Bone marrow smear:
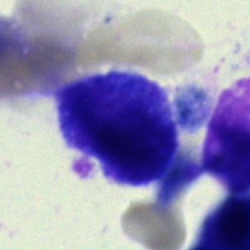Specimen: bone marrow smear.
Morphological class: artefact.